Bone marrow smear — 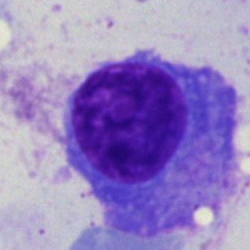
Plasma cell.